Cropped around one cell. MGG-stained. Bone marrow smear — 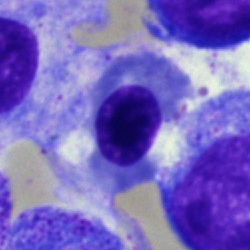This is a nucleated red blood cell.